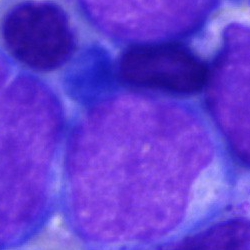The morphological class is blast.